Bone marrow smear
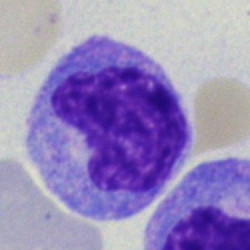 Classification = monocyte.